Bone marrow smear · May-Grünwald-Giemsa/Pappenheim stain: 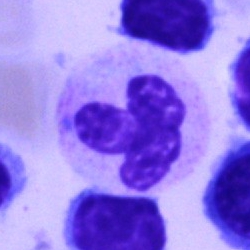

Impression — segmented neutrophil.